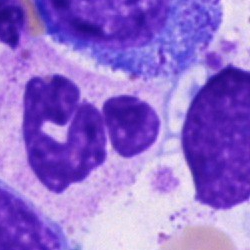 Specimen: bone marrow aspirate smear.
Classification: polymorphonuclear neutrophil.